Bone marrow smear:
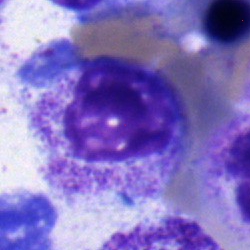
A myelocyte.